Bone marrow smear · 40× objective, oil immersion:
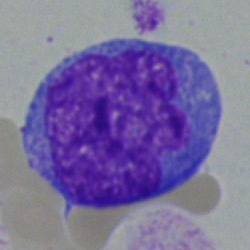 Q: What type of cell is this?
A: This is a monocyte.